Bone marrow aspirate smear:
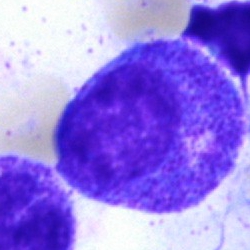 Cell at the center identified as a promyelocyte.